Brightfield, 40× oil-immersion objective. Bone marrow aspirate smear. 250×250:
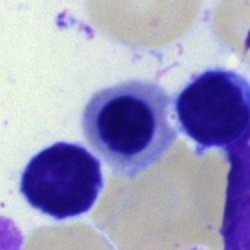

The cell shown is an erythroblast.